Bone marrow smear; brightfield, 40× oil-immersion objective; 250 by 250 pixels.
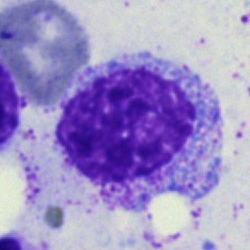Morphology — myelocyte.